Bone marrow smear
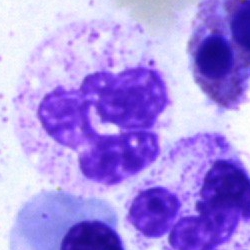

Q: What cell is this?
A: This is a segmented neutrophil.